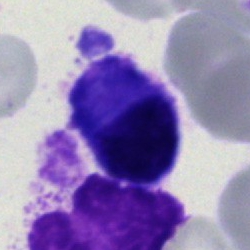

Q: Identify the cell.
A: This is a plasmacyte.